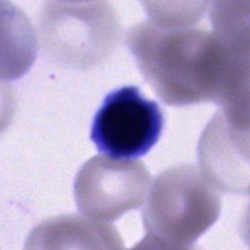
Unidentifiable cell.